250×250 px; bone marrow aspirate smear.
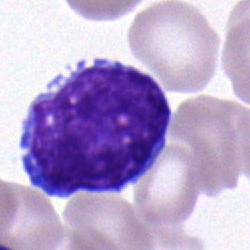Specimen: bone marrow aspirate smear.
Cell: lymphocyte.